Pappenheim-stained; bone marrow smear: 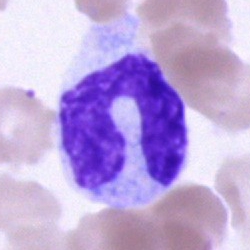{"cell_type": "neutrophil (band)", "lineage": "myeloid"}